Bone marrow aspirate smear — 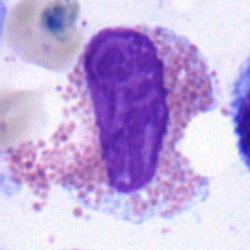Q: Which cell type is shown here?
A: An eosinophil.